Bone marrow smear:
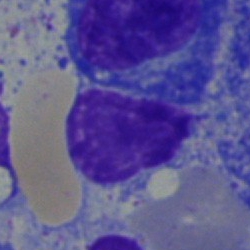
Impression → lymphocyte.